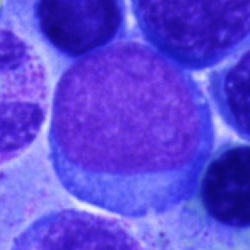

Bone marrow smear showing a blast.